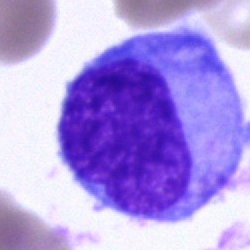Morphological class — blast.